Bone marrow smear.
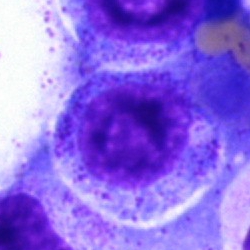

Morphological class — progranulocyte.